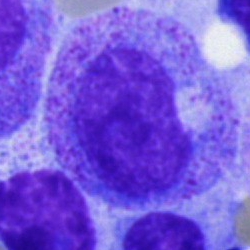

Bone marrow smear showing a myelocyte.